Peripheral blood smear · Romanowsky-stained.
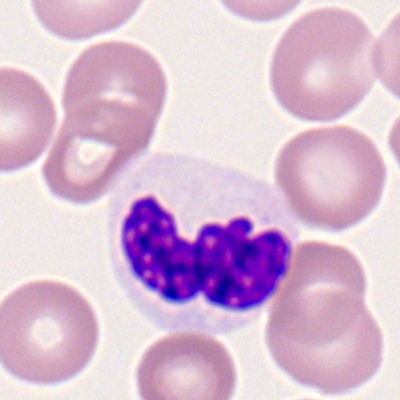

{"cell_type": "segmented neutrophil", "lineage": "myeloid"}